Bone marrow smear · 40× oil immersion:
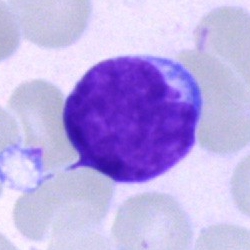Cell type = blast cell.